Bone marrow smear. MGG-stained: 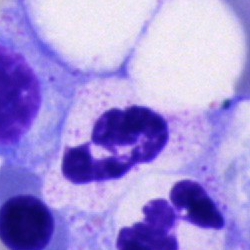

Specimen: bone marrow smear.
Classification: neutrophil (segmented).
Lineage: myeloid.